Bone marrow aspirate smear:
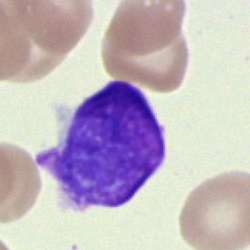

Q: What is shown here?
A: It is an artefact.